Single-cell crop; bone marrow aspirate smear; MGG-stained:
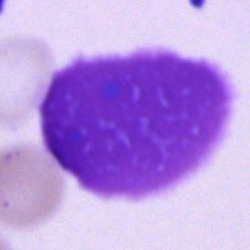Q: What is shown here?
A: Artifact.